Bone marrow aspirate smear.
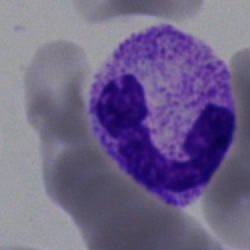
Impression → segmented neutrophil.